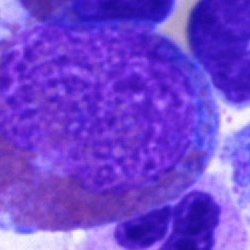Impression → artifact.